Field centered on one cell; bone marrow smear; MGG-stained:
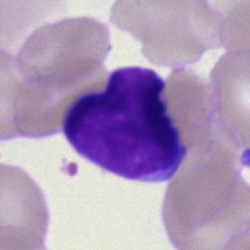
Q: What type of cell is this?
A: This is a lymphocyte.